Bone marrow aspirate smear. 250×250 px — 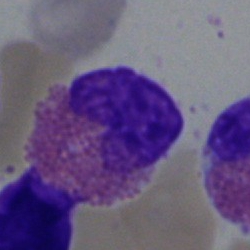
Classification = eosinophilic granulocyte.